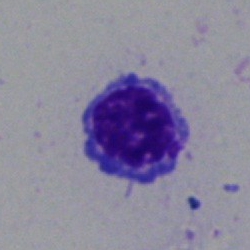Showing an erythroblast.